Bone marrow aspirate smear: 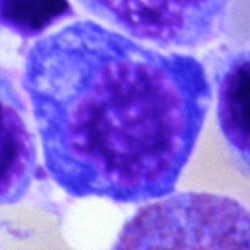Q: What cell is this?
A: It is a normoblast.